Bone marrow aspirate smear:
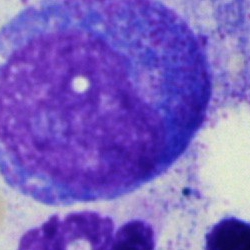
Morphology consistent with a promyelocyte.